Bone marrow aspirate smear — 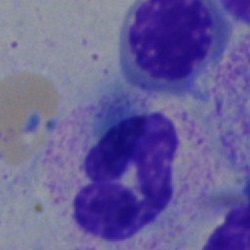
Cell type: segmented neutrophil.